Bone marrow aspirate smear. May-Grünwald-Giemsa/Pappenheim stain. Cropped around one cell.
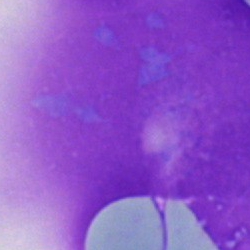 Cell at the center identified as an artifact.